250 by 250 pixels. Bone marrow smear.
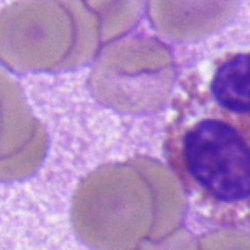Cell: eosinophilic granulocyte.